Bone marrow aspirate smear — 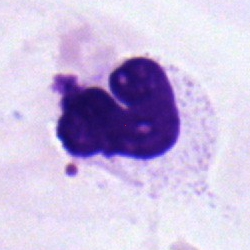
Cell type — band-form neutrophil.